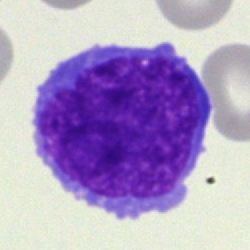

This is a blast.